Bone marrow smear:
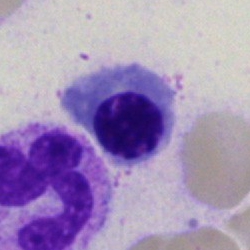 Impression — nucleated red blood cell.